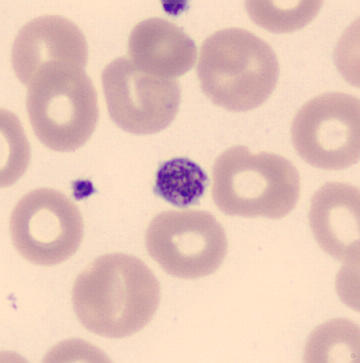 A platelet (thrombocyte).